MGG-stained · bone marrow smear
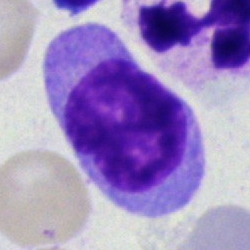Cell at the center identified as a monocyte.